Cropped around one cell. Bone marrow aspirate smear — 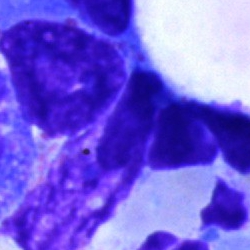
Artefact.